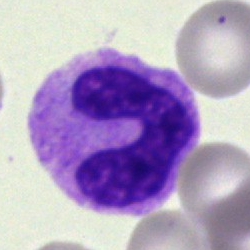Cell type = band neutrophil.